Brightfield microscopy, 40× oil immersion; bone marrow smear.
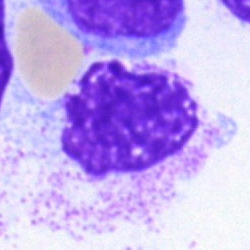Classification = artifact.